400×400 px · peripheral blood film — 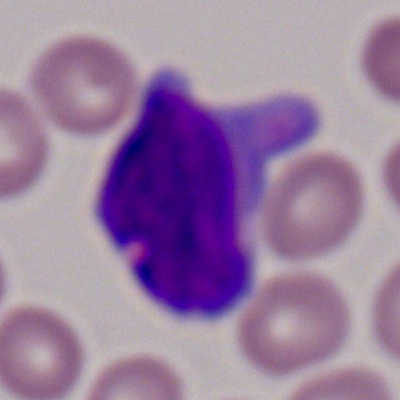Cell type: myeloblast.